May Grünwald-Giemsa stain; peripheral blood smear; CellaVision DM96:
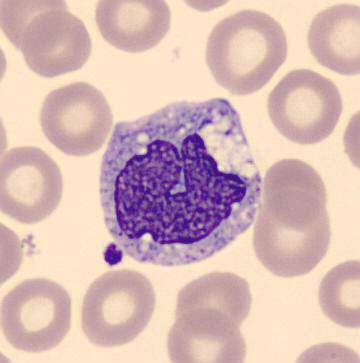

Classification: monocyte.